Bone marrow smear:
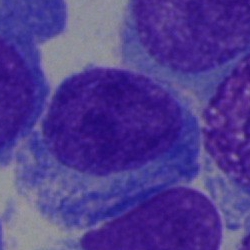

Cell: plasma cell.